Bone marrow aspirate smear — 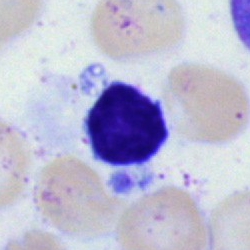Cell at the center identified as a lymphocyte.